Bone marrow aspirate smear: 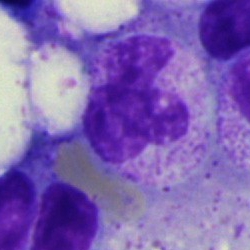Morphology consistent with a polymorphonuclear neutrophil.